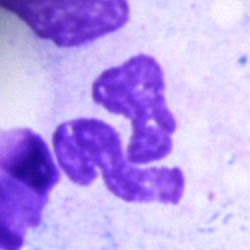{"cell_type": "polymorphonuclear neutrophil", "lineage": "myeloid"}